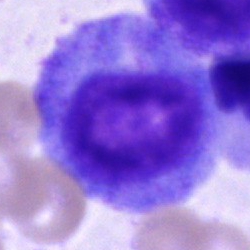 Q: What type of cell is this?
A: A progranulocyte.